Peripheral blood film · single-cell crop
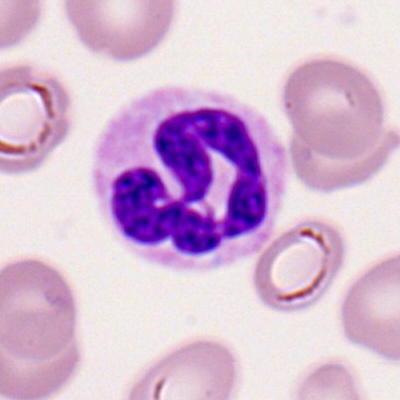

The cell shown is a segmented neutrophil.